Bone marrow smear:
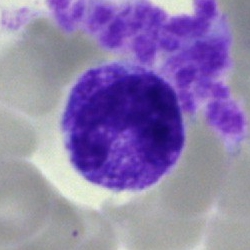

Q: What type of cell is this?
A: It is a polymorphonuclear neutrophil.